May-Grünwald-Giemsa/Pappenheim stain. 250 by 250 pixels. Bone marrow smear — 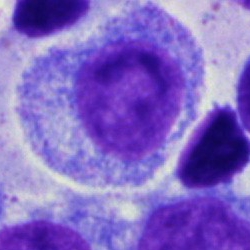
The classification is progranulocyte.